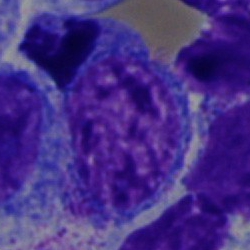Q: What cell is this?
A: A promyelocyte.